Field centered on one cell · bone marrow aspirate smear · MGG-stained:
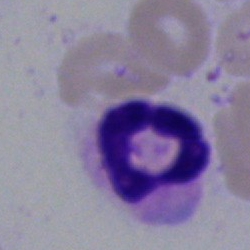Q: Identify the cell.
A: A polymorphonuclear neutrophil.